Bone marrow aspirate smear · 250×250 px · MGG-stained.
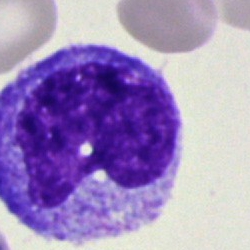 This is a metamyelocyte.